Bone marrow aspirate smear
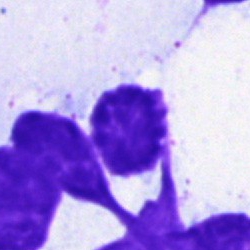

Q: What is shown here?
A: It is an artefact.